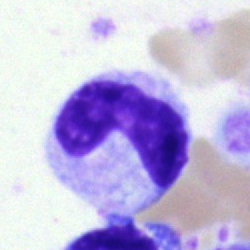
Q: What is the morphological classification of this cell?
A: This is a band neutrophil.